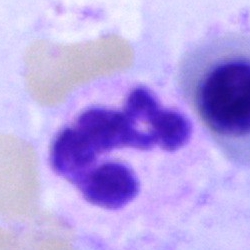
Cell type — neutrophil (segmented).